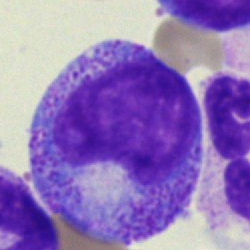
Morphological class = progranulocyte.